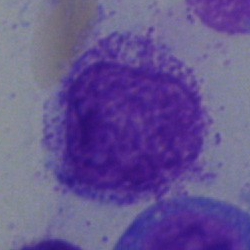Q: What type of cell is this?
A: Myelocyte.